Bone marrow aspirate smear — 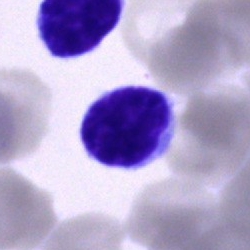 {"cell_type": "lymphocyte"}